Field centered on one cell. Bone marrow aspirate smear. 40× oil immersion.
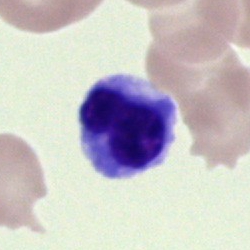Cell type: nucleated red blood cell.